Bone marrow smear:
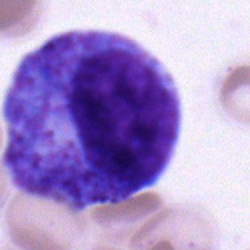 Q: Which cell type is shown here?
A: Promyelocyte.